Bone marrow aspirate smear.
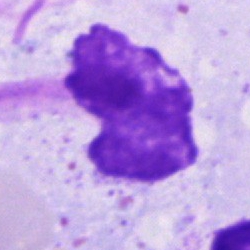Q: What is shown here?
A: This is an artifact.